Bone marrow smear; image size 250×250; 40× oil immersion.
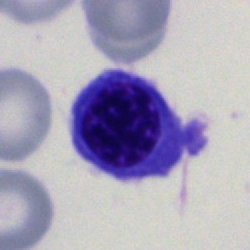

Cell type — erythroblast.